Bone marrow aspirate smear:
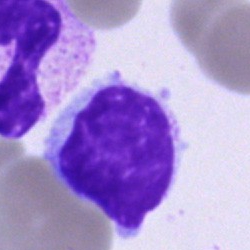{"cell_type": "lymphocyte", "lineage": "lymphoid"}